Bone marrow aspirate smear:
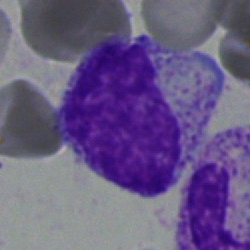Morphology — myelocyte.